40× oil immersion. Bone marrow aspirate smear. Field centered on one cell.
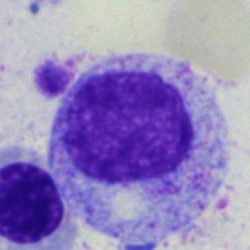

The cell type is promyelocyte.